Bone marrow aspirate smear. Pappenheim-stained — 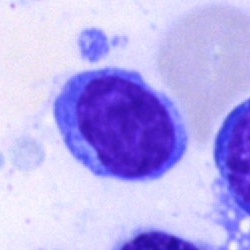
The cell type is lymphocyte.